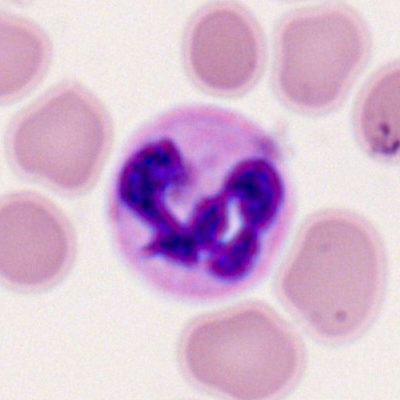
Morphological class = neutrophil (segmented).